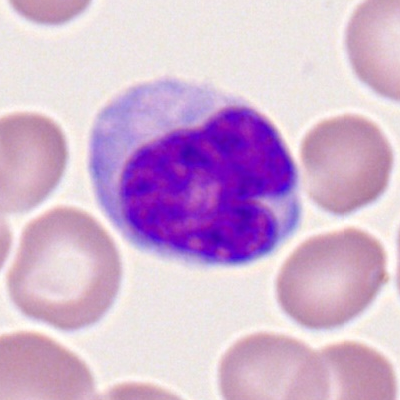 Cell type — monocyte.